400×400 px. Peripheral blood film — 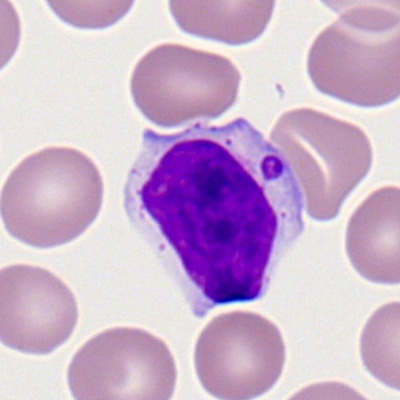

The cell shown is a typical lymphocyte.